Peripheral blood film; brightfield, 100× oil-immersion objective.
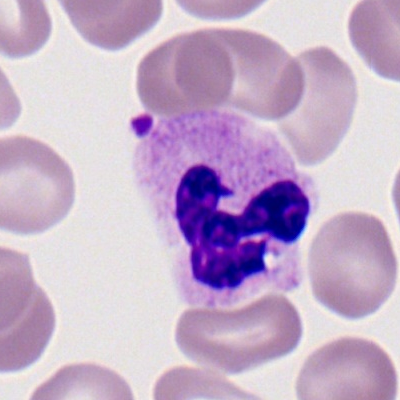 Q: What cell is this?
A: Polymorphonuclear neutrophil.